Cell of interest centered in the field. May-Grünwald-Giemsa stain. Bone marrow smear:
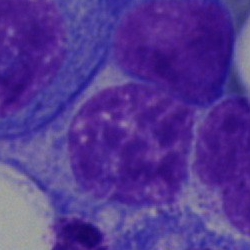
Morphology consistent with an unidentifiable cell.